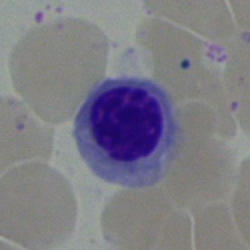 Bone marrow smear showing a nucleated red blood cell.